Bone marrow smear; MGG-stained:
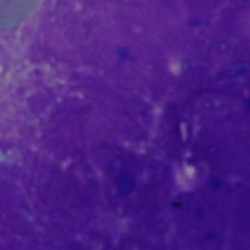

The cell shown is an artefact.